40× oil immersion. Bone marrow smear — 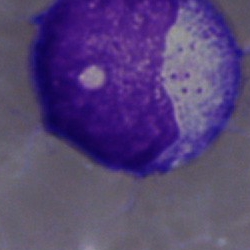The classification is metamyelocyte.